Bone marrow aspirate smear — 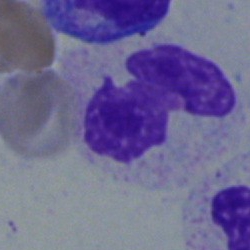

Cell at the center identified as a polymorphonuclear neutrophil.